Bone marrow smear.
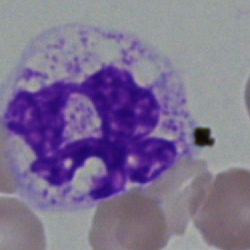Specimen: bone marrow aspirate smear.
Classification: neutrophil (segmented).
Lineage: myeloid.